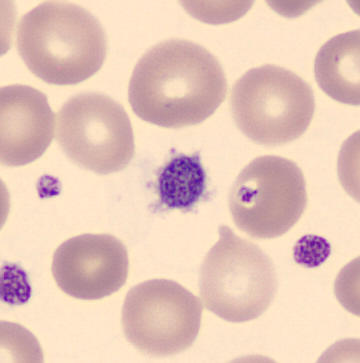Q: What is shown here?
A: This is a thrombocyte.